Single-cell crop; 40× objective, oil immersion; bone marrow smear
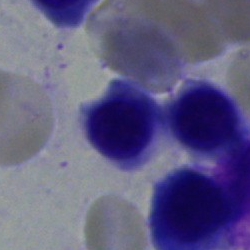

Nucleated red cell.